MGG-stained. Bone marrow aspirate smear. 40× objective, oil immersion — 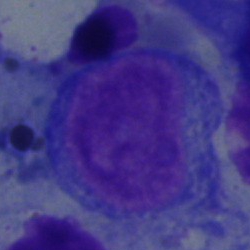
{"cell_type": "blast"}